Cell of interest centered in the field · bone marrow aspirate smear
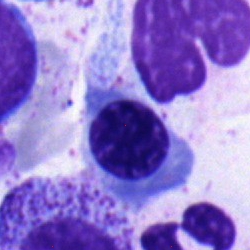Specimen: bone marrow aspirate smear.
Cell type: nucleated red cell.